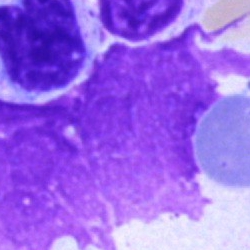
Specimen: bone marrow smear.
Cell type: artifact.